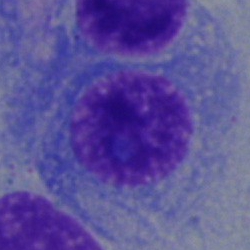Impression → plasma cell.